Bone marrow aspirate smear
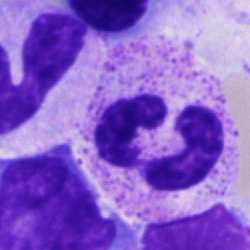

The cell shown is a segmented neutrophil.